Bone marrow aspirate smear. Brightfield microscopy, 40× oil immersion — 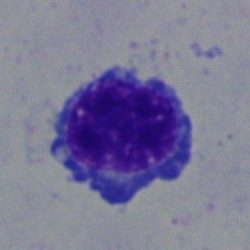

The cell shown is an erythroblast.